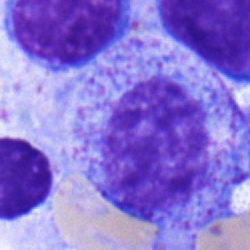 The cell shown is a myelocyte.